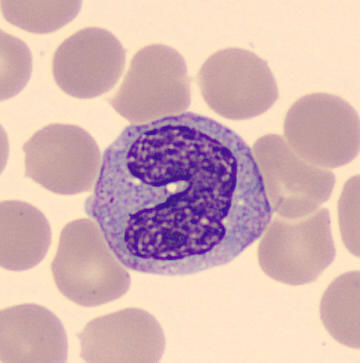

Showing a monocyte. CellaVision DM96 digital cell image. Peripheral blood smear.